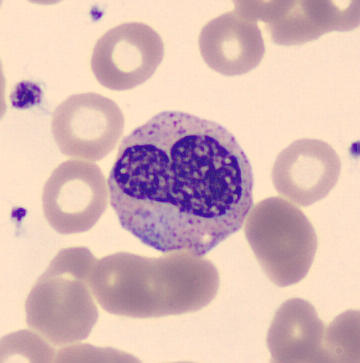
Classification — metamyelocyte.
Acquisition: Peripheral blood smear.